Brightfield microscopy, 40× oil immersion. Bone marrow aspirate smear: 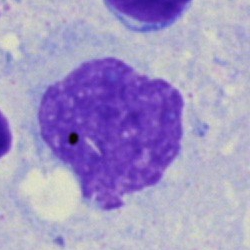An artefact.